Bone marrow aspirate smear — 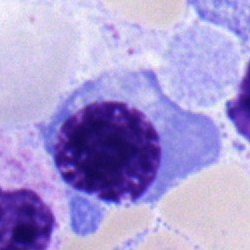

Cell at the center identified as an erythroblast.